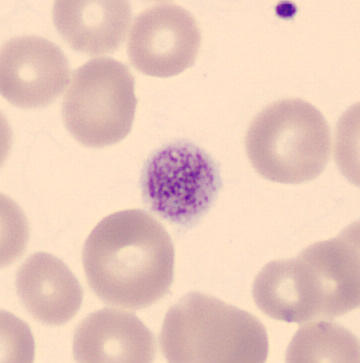

Specimen: peripheral blood film.
Cell type: thrombocyte.